Bone marrow aspirate smear; cropped around one cell.
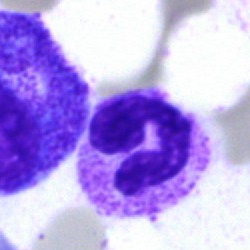
Q: Which cell type is shown here?
A: This is a neutrophil (segmented).